Bone marrow aspirate smear; cropped around one cell.
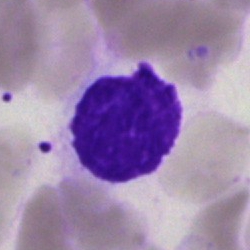

The cell shown is an artefact.